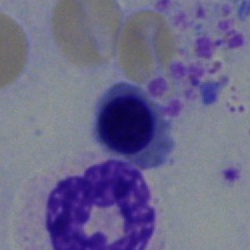Morphological class = nucleated red blood cell.